Image size 400×400; peripheral blood film; cropped around one cell:
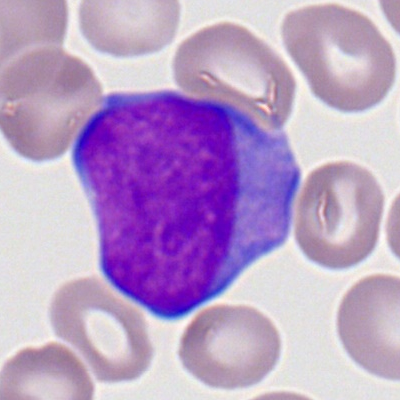Impression → myeloid blast.